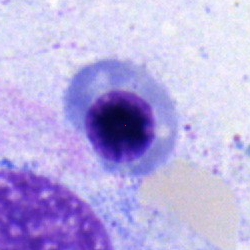

Specimen: bone marrow aspirate smear.
Morphological class: nucleated red blood cell.
Lineage: erythroid.